Peripheral blood film · 400 by 400 pixels · M8 digital microscope (Precipoint), 100× oil immersion
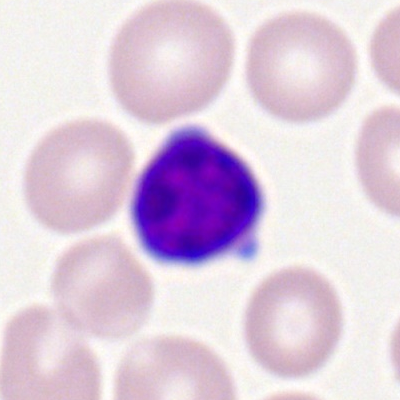Cell at the center identified as a lymphocyte.